Single-cell crop. Bone marrow smear. 250 by 250 pixels.
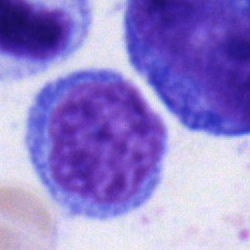 Impression → monocyte.